Bone marrow smear.
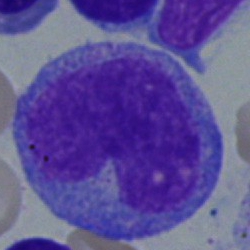

Cell = progranulocyte.